Bone marrow smear:
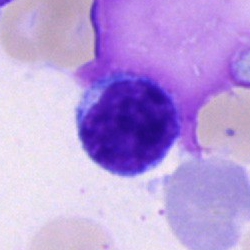
Morphology — lymphocyte.